250×250 px. Bone marrow smear
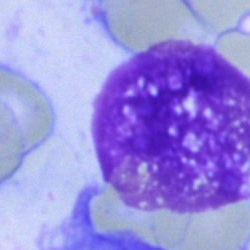

Specimen: bone marrow smear.
Cell type: artifact.